Bone marrow smear. Field centered on one cell: 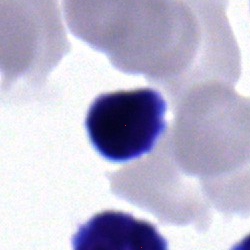
The morphological class is lymphocyte.